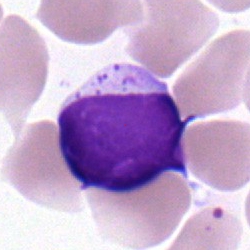
Single-cell crop from a bone marrow smear: lymphocyte.